Peripheral blood smear · CellaVision DM96 digital cell image · May Grünwald-Giemsa stain — 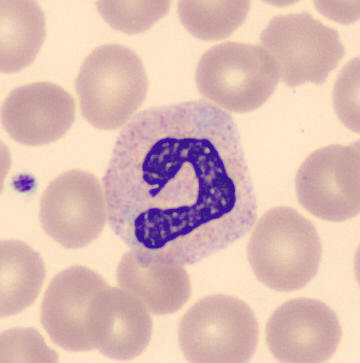

{"cell_type": "band neutrophil"}